Bone marrow aspirate smear · single-cell crop
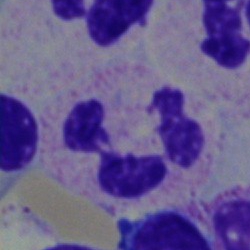

Specimen: bone marrow smear.
Cell: neutrophil (segmented).
Lineage: myeloid.